Bone marrow aspirate smear · brightfield, 40× oil-immersion objective.
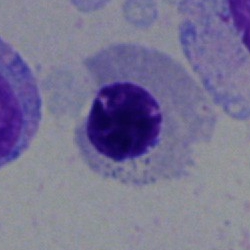Nucleated red blood cell.